May-Grünwald-Giemsa stain; bone marrow aspirate smear; brightfield, 40× oil-immersion objective
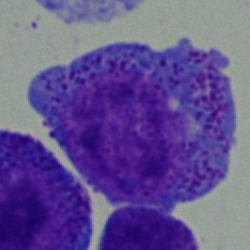

Classification: promyelocyte.